Bone marrow smear:
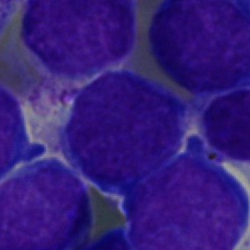Blast.